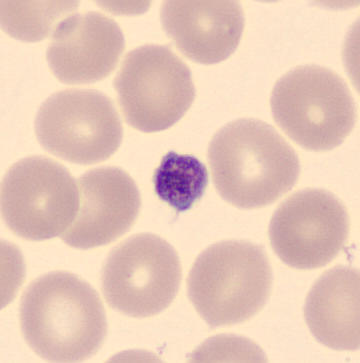

Morphology → platelet.
Preparation: Peripheral blood smear.